Bone marrow aspirate smear:
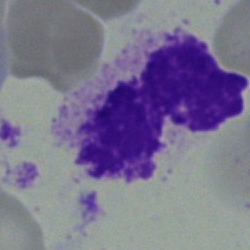Cell at the center identified as a polymorphonuclear neutrophil.